May-Grünwald-Giemsa stain · bone marrow smear
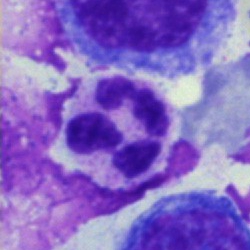Morphology consistent with a polymorphonuclear neutrophil.